Brightfield, 40× oil-immersion objective; 250×250; bone marrow smear.
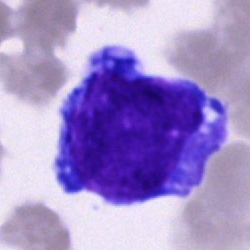
Morphological class: blast cell.